Bone marrow smear — 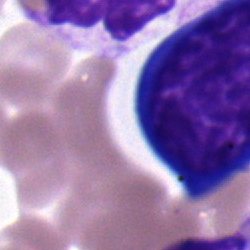 Erythroblast.